Bone marrow aspirate smear: 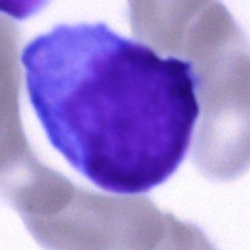Morphology consistent with a blast cell.